Bone marrow aspirate smear. 250 by 250 pixels.
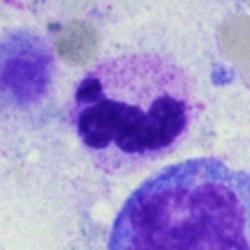 A neutrophil (segmented).